Bone marrow aspirate smear · 40× objective, oil immersion · cell of interest centered in the field
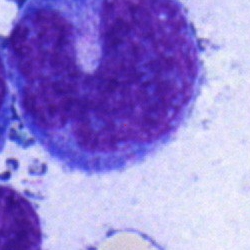The morphological class is blast.